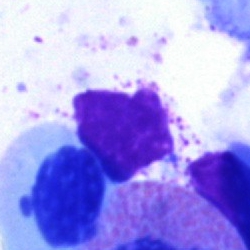Showing an artifact.